Bone marrow smear.
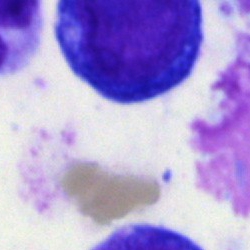{"cell_type": "pronormoblast", "lineage": "erythroid"}